Bone marrow smear. 40× objective, oil immersion
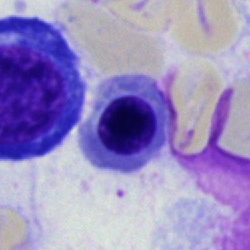Specimen: bone marrow smear.
Morphological class: erythroblast.
Lineage: erythroid.